Bone marrow smear — 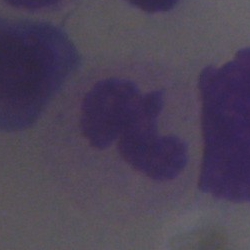 Cell — neutrophil (segmented).